Bone marrow aspirate smear · 250×250 px · MGG-stained — 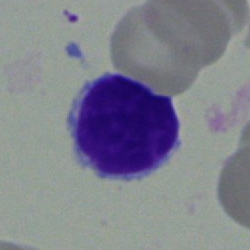A lymphocyte.